Bone marrow aspirate smear: 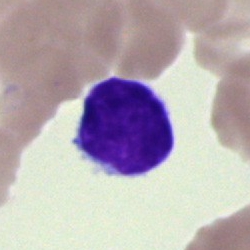Morphological class = lymphocyte.